Bone marrow smear. May-Grünwald-Giemsa stain: 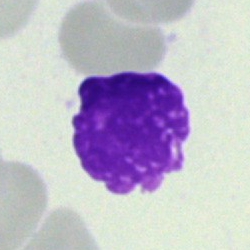 Q: What is shown here?
A: An artifact.